Bone marrow smear:
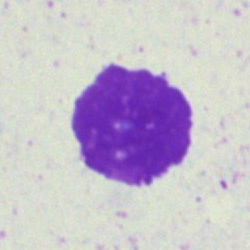Showing an artifact.